Bone marrow aspirate smear.
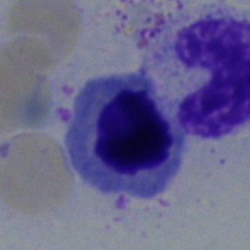
Specimen: bone marrow smear.
Cell: erythroblast.